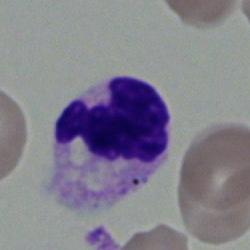
Specimen: bone marrow aspirate smear.
Cell type: neutrophil (segmented).
Lineage: myeloid.